Bone marrow smear:
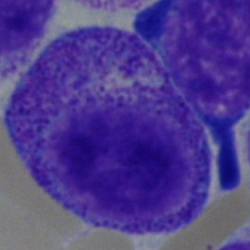 {"cell_type": "progranulocyte"}